Bone marrow smear; brightfield microscopy, 40× oil immersion; 250×250
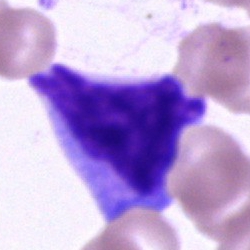 An unidentifiable cell.